Bone marrow aspirate smear. 250×250: 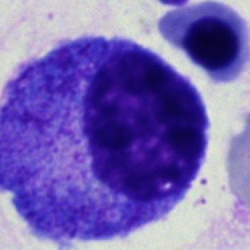 Specimen: bone marrow aspirate smear.
Morphological class: progranulocyte.